Brightfield microscopy, 40× oil immersion; bone marrow aspirate smear — 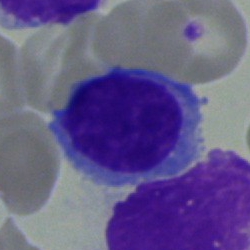Cell: lymphocyte.